Cell of interest centered in the field; peripheral blood smear:
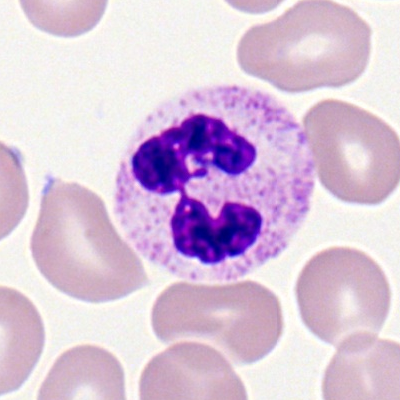 Classification — polymorphonuclear neutrophil.